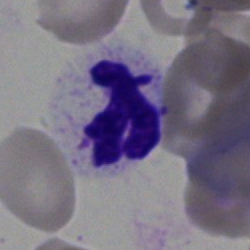 Q: What is shown here?
A: Neutrophil (segmented).